Bone marrow smear:
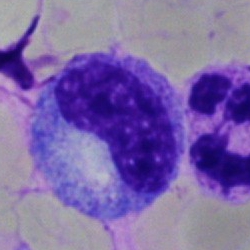 Morphology consistent with a metamyelocyte.